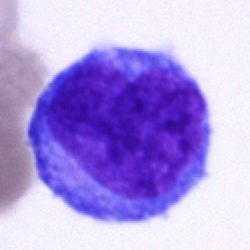Q: What is the morphological classification of this cell?
A: This is a blast cell.